Cell of interest centered in the field. Bone marrow aspirate smear. 250×250: 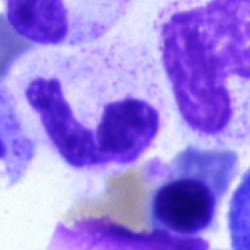Q: What is shown here?
A: This is a neutrophil (segmented).